Bone marrow smear
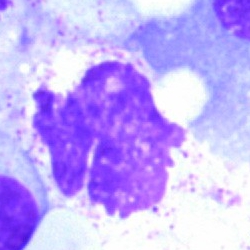
Morphology → artifact.